Bone marrow aspirate smear: 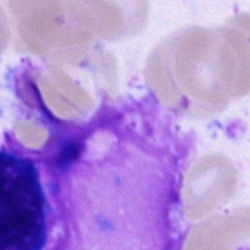
The morphological class is artifact.